Field centered on one cell · bone marrow smear — 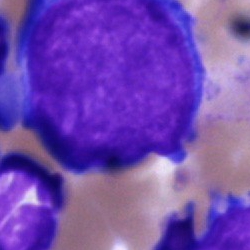
The cell shown is a blast.